May-Grünwald-Giemsa stain; brightfield microscopy, 40× oil immersion; bone marrow aspirate smear — 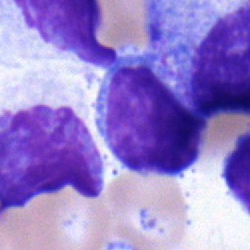
Q: What type of cell is this?
A: Lymphocyte.